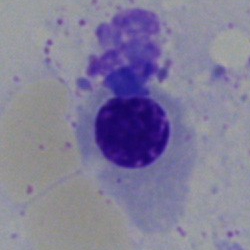

Impression → erythroblast.